Brightfield microscopy, 40× oil immersion; single-cell crop; bone marrow smear:
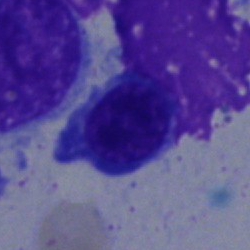Morphological class = normoblast.